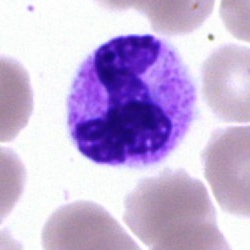Morphological class = polymorphonuclear neutrophil.